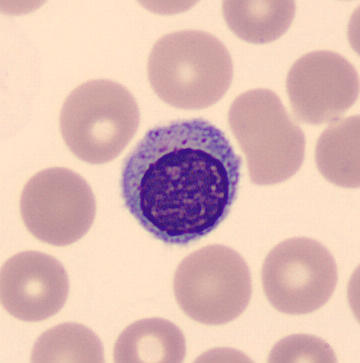
MGG-stained; peripheral blood smear.

Cell at the center identified as a lymphocyte.